Cropped around one cell · bone marrow smear
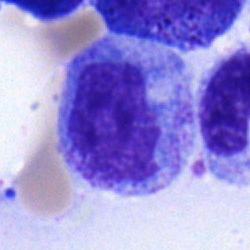

The cell is promyelocyte.